250×250; bone marrow smear.
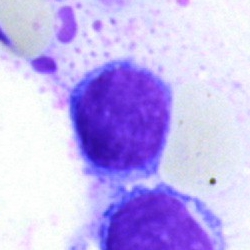 Impression → lymphocyte.